Bone marrow aspirate smear · image size 250×250:
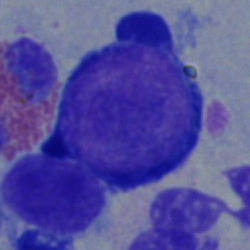Specimen: bone marrow smear.
Cell: proerythroblast.
Lineage: erythroid.